Image size 250×250; bone marrow smear
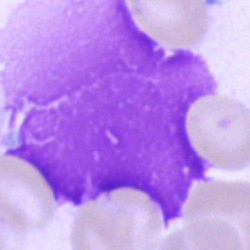

Cell: artifact.